Bone marrow aspirate smear: 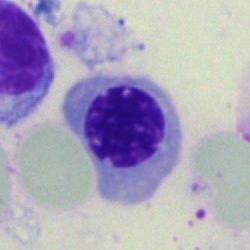

Showing a nucleated red blood cell.